Cell of interest centered in the field · bone marrow smear: 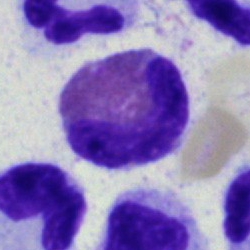
This is a basophil.